Bone marrow smear:
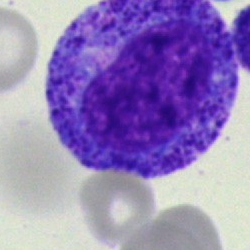 Morphology — promyelocyte.